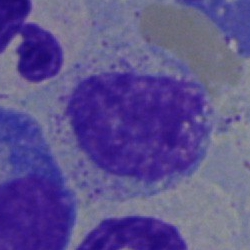

Specimen: bone marrow smear.
Cell: myelocyte.